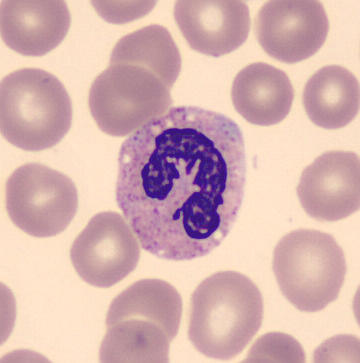
Specimen: peripheral blood film.
Cell type: segmented neutrophil.
Lineage: myeloid.